Bone marrow smear; May-Grünwald-Giemsa stain.
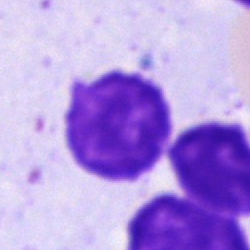 {"cell_type": "artefact"}